Bone marrow smear — 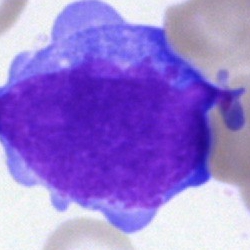

Cell type — blast cell.